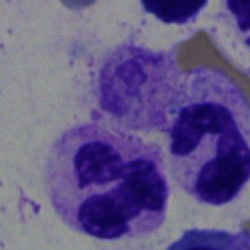 Specimen: bone marrow smear.
Classification: neutrophil (segmented).